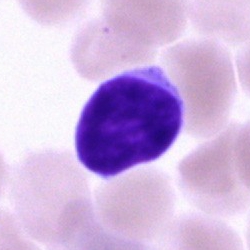Morphology → lymphocyte.